Bone marrow aspirate smear — 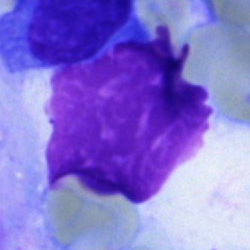
This is an artefact.